Bone marrow aspirate smear · 250×250 px · 40× objective, oil immersion.
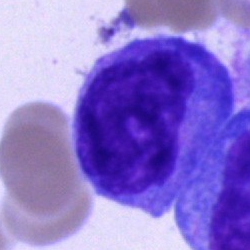

Q: Identify the cell.
A: It is a blast cell.